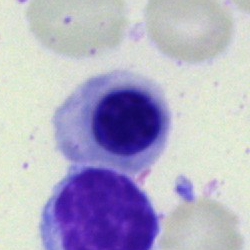

Morphological class — nucleated red blood cell.